Bone marrow aspirate smear; May-Grünwald-Giemsa stain — 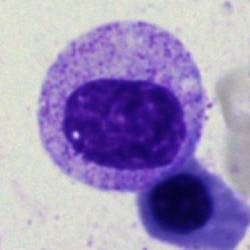Q: Which cell type is shown here?
A: It is a myelocyte.